May-Grünwald-Giemsa stain; bone marrow smear — 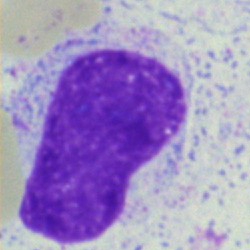
An artifact.